Peripheral blood smear
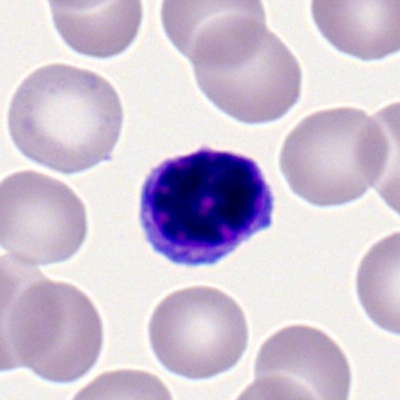Classification: lymphocyte.